Bone marrow aspirate smear — 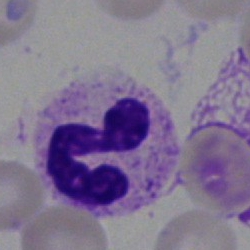The cell is polymorphonuclear neutrophil.